Bone marrow aspirate smear:
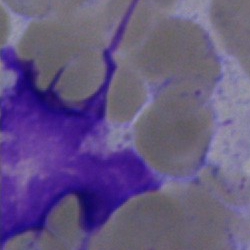
Cell = artifact.